Peripheral blood smear. Cropped around one cell
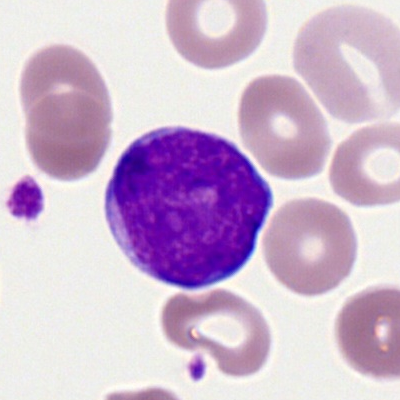

Morphology — myeloid blast.